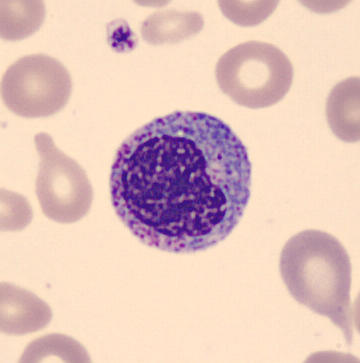
Classification — metamyelocyte.